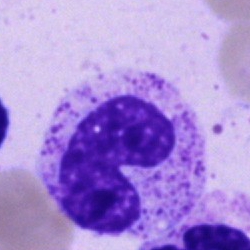
Showing a stab cell.